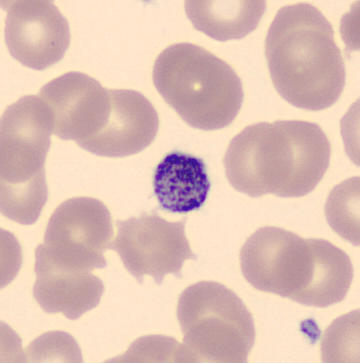 Q: What is this?
A: Platelet (thrombocyte).